Bone marrow aspirate smear · cell of interest centered in the field · Pappenheim-stained
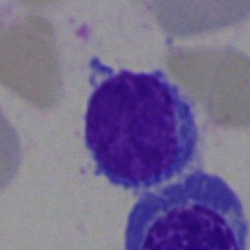

Classification = lymphocyte.